Brightfield, 40× oil-immersion objective; bone marrow aspirate smear:
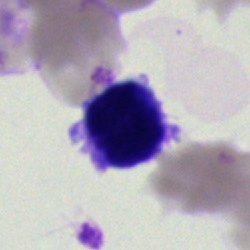 An artefact.